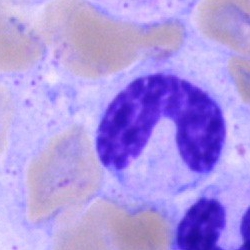 Specimen: bone marrow smear.
Classification: neutrophil (band).
Lineage: myeloid.